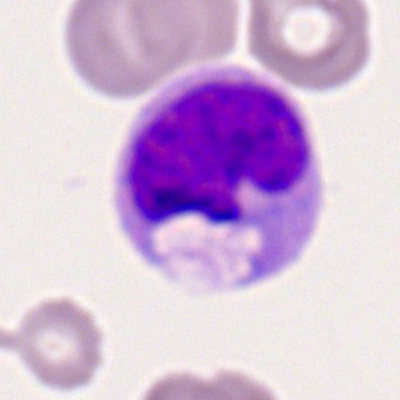 Specimen: peripheral blood film.
Cell: monocyte.